Peripheral blood smear.
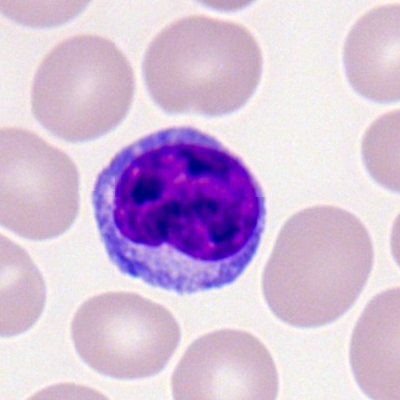
Q: Which cell type is shown here?
A: Typical lymphocyte.